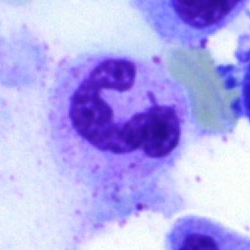 Morphological class = neutrophil (segmented).